Bone marrow aspirate smear — 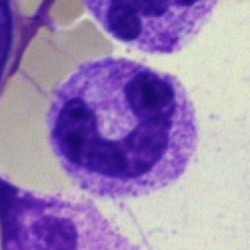

Q: What is the morphological classification of this cell?
A: A neutrophil (band).